Field centered on one cell; 250×250; bone marrow aspirate smear — 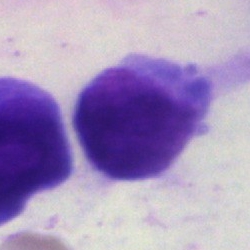
Classification: artefact.